Bone marrow smear; single-cell crop — 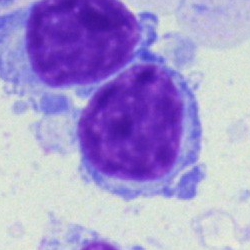
Cell type — lymphocyte.